Bone marrow aspirate smear · May-Grünwald-Giemsa/Pappenheim stain.
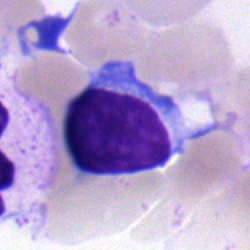

Cell type = lymphocyte.